May-Grünwald-Giemsa stain. Bone marrow aspirate smear:
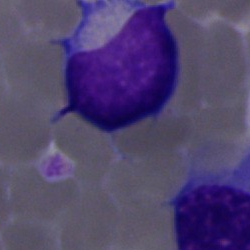
Morphological class: lymphocyte.